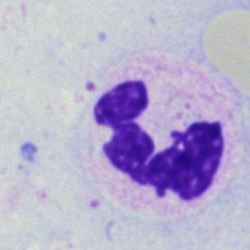 Single-cell crop from a bone marrow smear: segmented neutrophil.